Image size 250×250. Bone marrow aspirate smear — 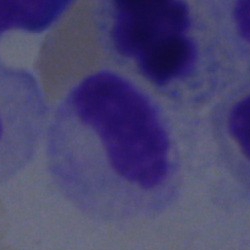
Q: What type of cell is this?
A: A neutrophil (band).